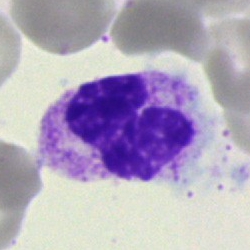 A segmented neutrophil.